Bone marrow smear: 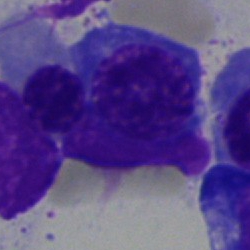

Specimen: bone marrow smear.
Cell type: nucleated red blood cell.
Lineage: erythroid.